Bone marrow smear: 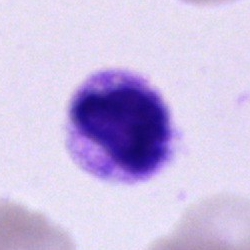
Morphological class: polymorphonuclear neutrophil.